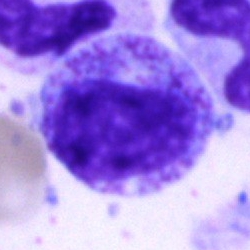
Cell at the center identified as a myelocyte.